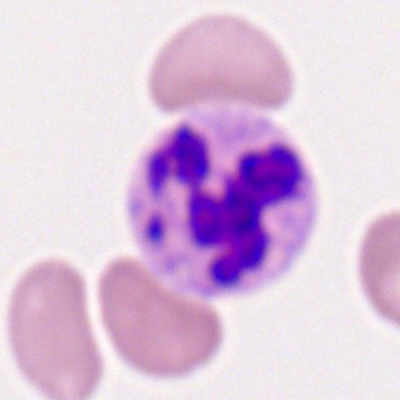Q: What is the morphological classification of this cell?
A: It is a polymorphonuclear neutrophil.